40× oil immersion · bone marrow aspirate smear.
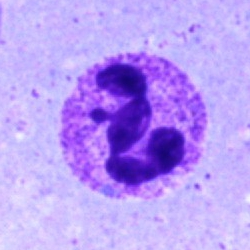
Cell type — polymorphonuclear neutrophil.